Bone marrow aspirate smear; 250×250
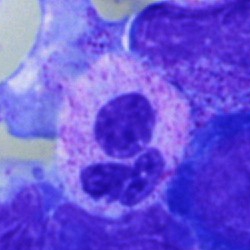Specimen: bone marrow aspirate smear.
Cell type: neutrophil (segmented).
Lineage: myeloid.